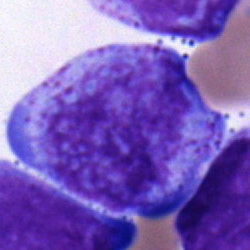Impression — promyelocyte.